Peripheral blood film — 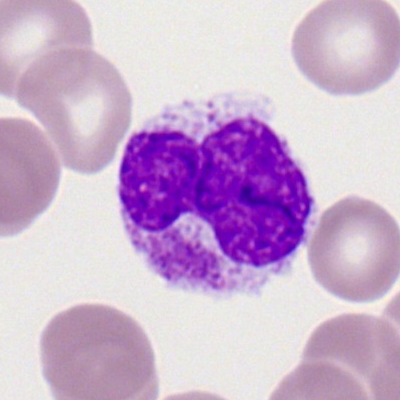 Specimen: peripheral blood film.
Morphological class: eosinophilic granulocyte.
Lineage: myeloid.